MGG-stained. Bone marrow aspirate smear.
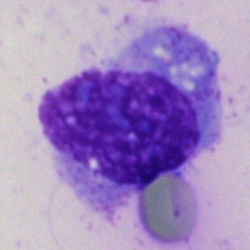
Morphological class = artefact.